Brightfield, 40× oil-immersion objective · bone marrow smear.
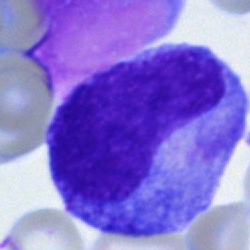

{"cell_type": "promyelocyte"}